May-Grünwald-Giemsa/Pappenheim stain. Bone marrow smear. 40× objective, oil immersion — 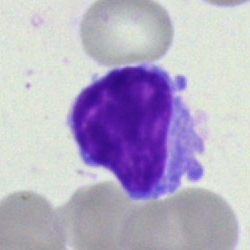Morphological class — lymphocyte.